250×250. Bone marrow aspirate smear.
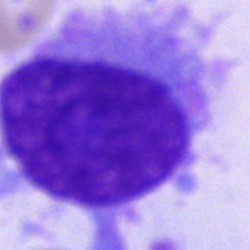Impression — plasma cell.